Bone marrow aspirate smear · MGG-stained: 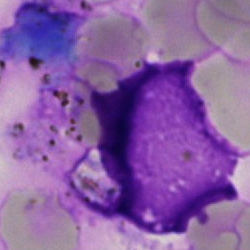
{"cell_type": "artifact"}